Bone marrow smear — 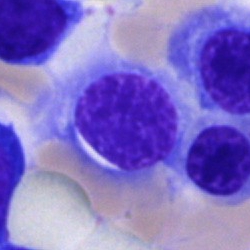
Q: Identify the cell.
A: A nucleated red cell.